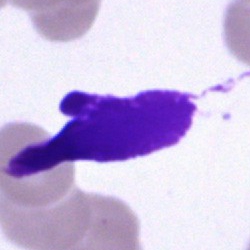 Morphology consistent with an artifact.